Bone marrow aspirate smear:
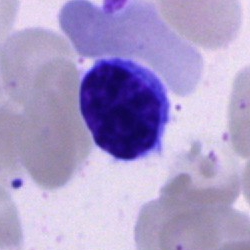Q: Which cell type is shown here?
A: This is a lymphocyte.